Bone marrow smear: 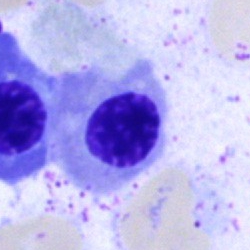Morphology consistent with a nucleated red blood cell.